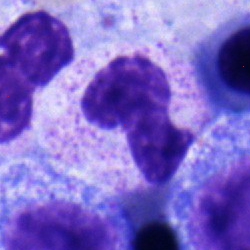
A stab cell on a bone marrow smear.